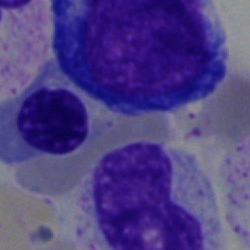
Q: What type of cell is this?
A: It is a nucleated red blood cell.